Bone marrow smear. May-Grünwald-Giemsa/Pappenheim stain — 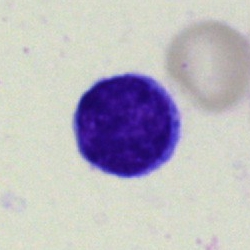Showing a lymphocyte.